Bone marrow aspirate smear
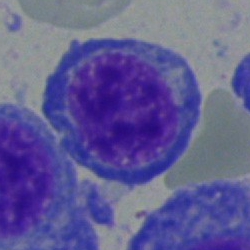

Showing a nucleated red blood cell.